Bone marrow aspirate smear — 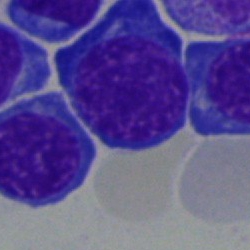 Q: What is shown here?
A: A nucleated red blood cell.